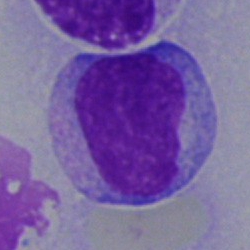Morphology consistent with a blast.